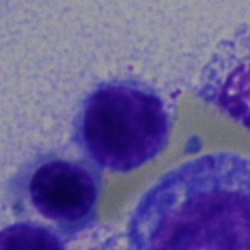 {"cell_type": "lymphocyte", "lineage": "lymphoid"}